Bone marrow smear.
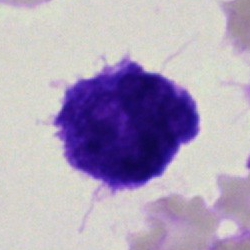
Specimen: bone marrow smear.
Morphological class: blast cell.